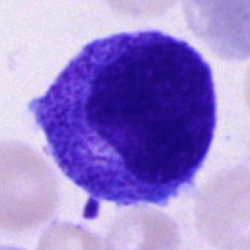
Q: Identify the cell.
A: Promyelocyte.